Bone marrow aspirate smear; brightfield microscopy, 40× oil immersion — 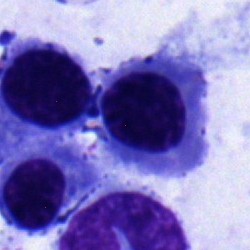Q: What is shown here?
A: It is an erythroblast.